Bone marrow aspirate smear
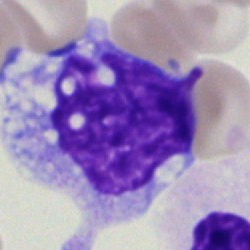Q: What type of cell is this?
A: A monocyte.